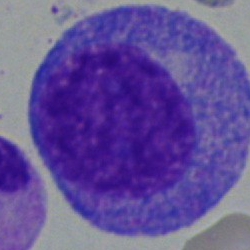
The cell shown is a promyelocyte.